Bone marrow aspirate smear
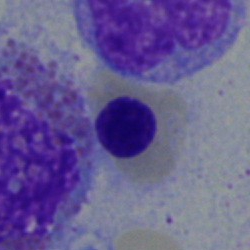
Morphological class — erythroblast.